Bone marrow aspirate smear:
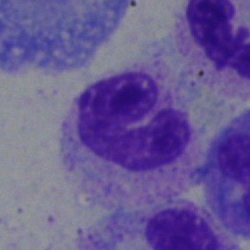
Cell type — band neutrophil.